Bone marrow smear.
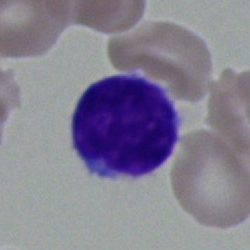

Cell type: lymphocyte.